Bone marrow smear: 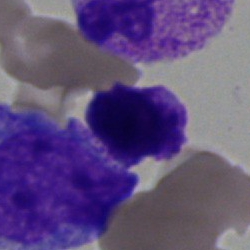Q: What is the morphological classification of this cell?
A: An unidentifiable cell.